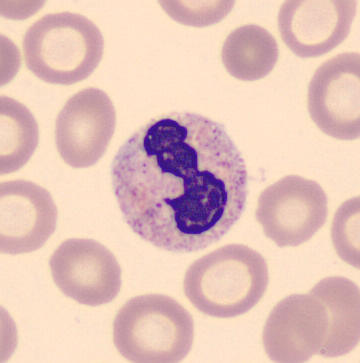Q: What type of cell is this?
A: Band-form neutrophil.

Acquisition: 360 by 363 pixels; peripheral blood smear; imaged on a CellaVision DM96 analyser.